Brightfield microscopy, 40× oil immersion · bone marrow smear
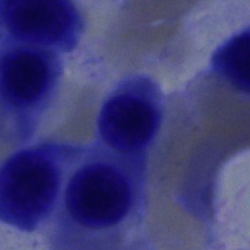 Morphology consistent with a normoblast.